Single-cell crop · bone marrow smear — 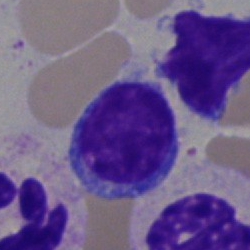Morphology consistent with a lymphocyte.